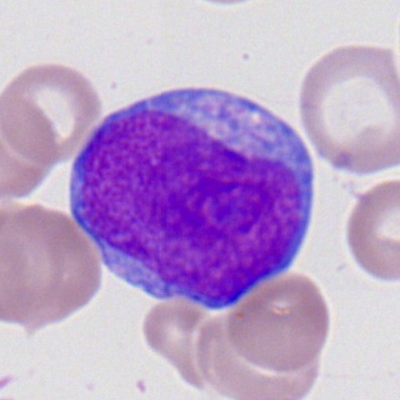Peripheral blood smear showing a myeloid blast.